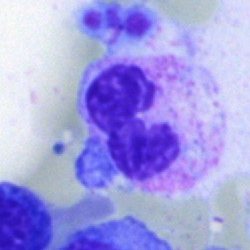 A polymorphonuclear neutrophil on a bone marrow smear.